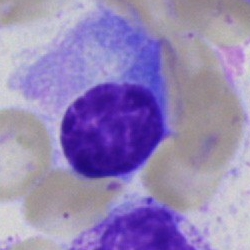Impression → plasmacyte.